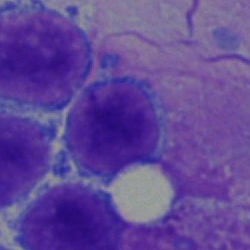Classification = lymphocyte.